Bone marrow aspirate smear
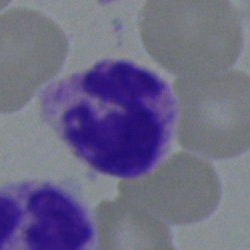
Q: Identify the cell.
A: A neutrophil (segmented).